Bone marrow aspirate smear: 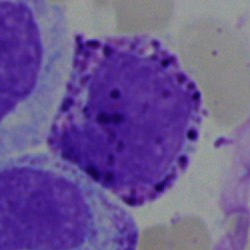
Morphology consistent with a monocyte.